Bone marrow aspirate smear:
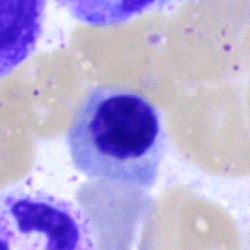 Cell = nucleated red cell.